Bone marrow aspirate smear.
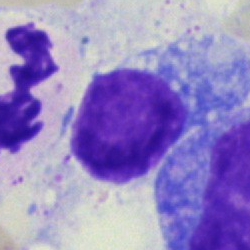

Cell at the center identified as an artefact.